Bone marrow aspirate smear
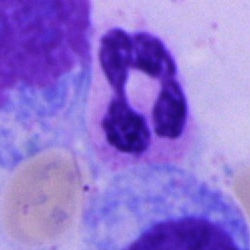Neutrophil (segmented).